Cropped around one cell. Bone marrow aspirate smear. Brightfield microscopy, 40× oil immersion: 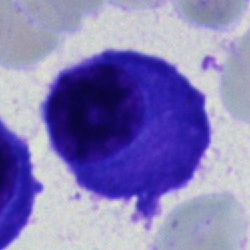
Cell — plasma cell.